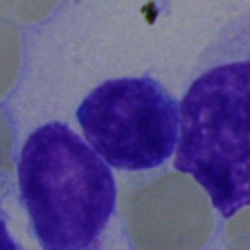 This is a blast.